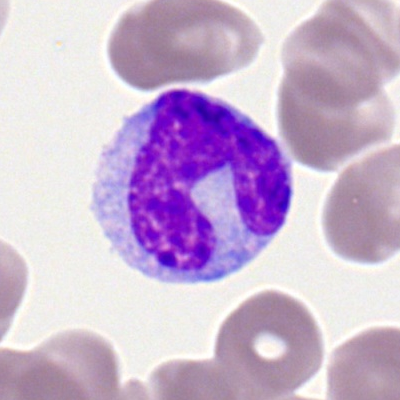The cell is monocyte.